Bone marrow aspirate smear:
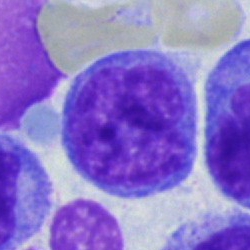

Impression — monocyte.